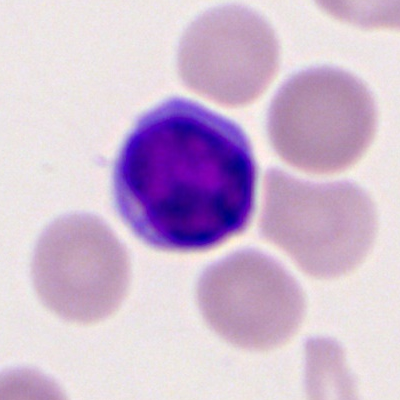Lymphocyte.